Bone marrow aspirate smear.
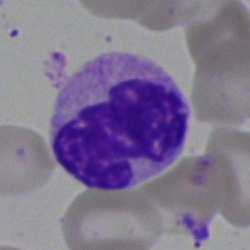This is a neutrophil (segmented).